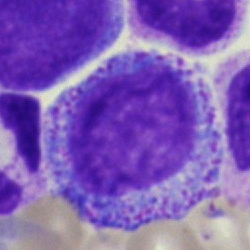 Cell — promyelocyte.